Bone marrow aspirate smear; 40× oil immersion:
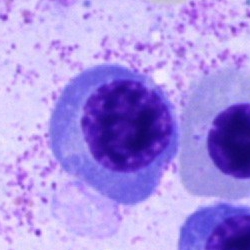Morphological class — normoblast.